Bone marrow smear · MGG-stained.
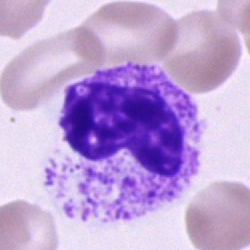

{"cell_type": "metamyelocyte", "lineage": "myeloid"}